Image size 250×250; bone marrow smear:
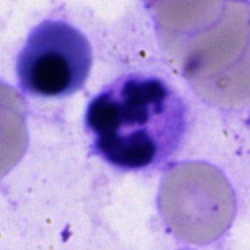

Cell = segmented neutrophil.